250×250 · bone marrow aspirate smear: 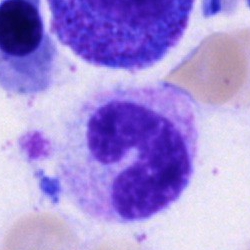 Q: Identify the cell.
A: This is a neutrophil (band).